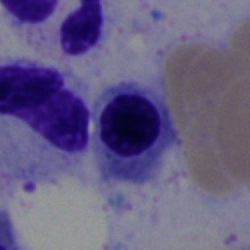 Bone marrow aspirate smear, cell at the center — nucleated red blood cell.